Bone marrow smear:
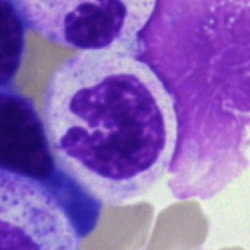 Impression — polymorphonuclear neutrophil.